MGG-stained; 250 by 250 pixels; bone marrow aspirate smear
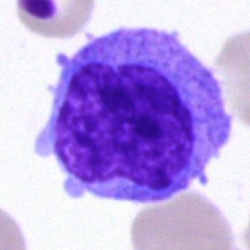

Monocyte.